Bone marrow aspirate smear; May-Grünwald-Giemsa/Pappenheim stain.
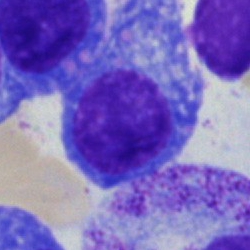
Morphological class — plasma cell.